Bone marrow aspirate smear:
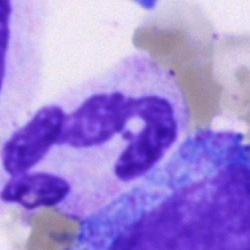 {"cell_type": "polymorphonuclear neutrophil", "lineage": "myeloid"}